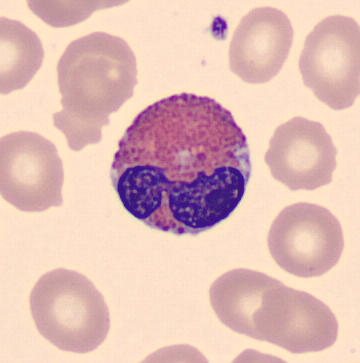

Single-cell crop from a peripheral blood smear: eosinophil.